Peripheral blood film — 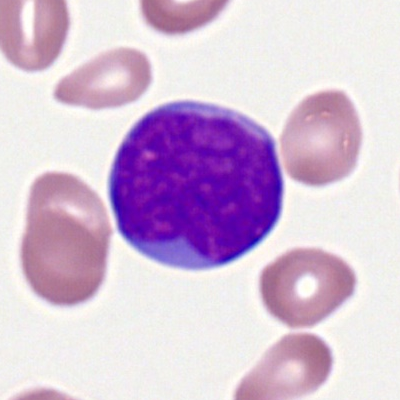Impression → myeloblast.